Bone marrow smear
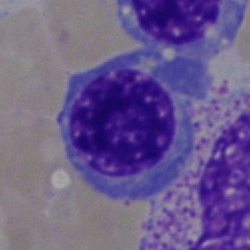Q: What cell is this?
A: This is a nucleated red blood cell.